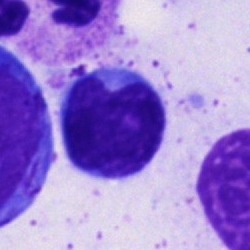
Cell = lymphocyte.